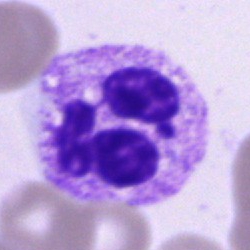The cell shown is a polymorphonuclear neutrophil.